Bone marrow aspirate smear. Single-cell crop.
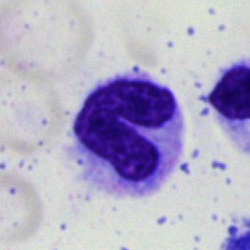 A band-form neutrophil.